Bone marrow aspirate smear
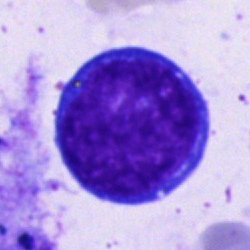 Cell type: proerythroblast.